Bone marrow aspirate smear. MGG-stained. 250×250
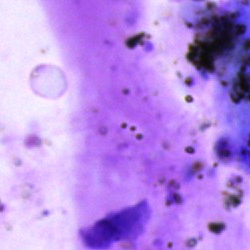

Cell type: artefact.